Bone marrow smear; 250×250; May-Grünwald-Giemsa stain: 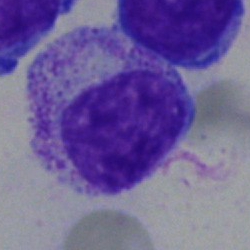 Specimen: bone marrow smear.
Cell type: myelocyte.